Bone marrow smear: 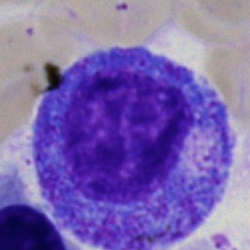 Q: What cell is this?
A: It is a progranulocyte.